Bone marrow smear — 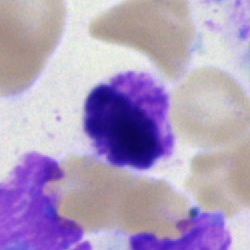

Impression — polymorphonuclear neutrophil.